Bone marrow aspirate smear — 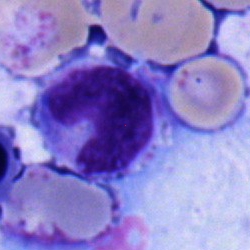Specimen: bone marrow aspirate smear.
Cell type: monocyte.
Lineage: myeloid.